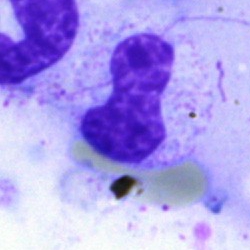Specimen: bone marrow aspirate smear.
Morphological class: stab cell.
Lineage: myeloid.